Bone marrow aspirate smear
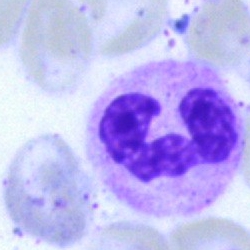 Classification = segmented neutrophil.